Bone marrow aspirate smear · brightfield, 40× oil-immersion objective — 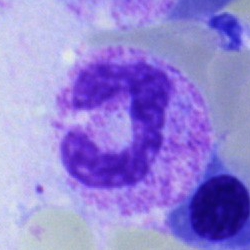This is a polymorphonuclear neutrophil.